Cropped around one cell. MGG-stained. Bone marrow smear.
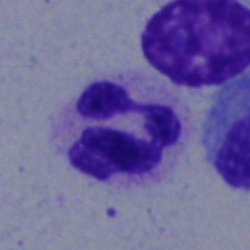A polymorphonuclear neutrophil.